Bone marrow aspirate smear. Cropped around one cell: 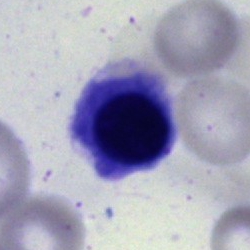The morphological class is erythroblast.